Bone marrow aspirate smear:
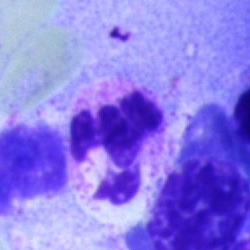

The classification is polymorphonuclear neutrophil.